Bone marrow aspirate smear · 40× objective, oil immersion · 250×250 px:
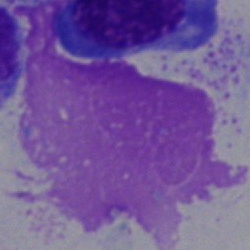
The cell shown is an artefact.